Bone marrow smear. MGG-stained:
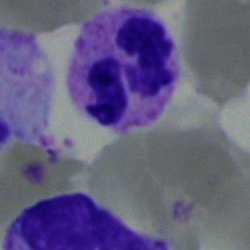 Cell at the center identified as a neutrophil (segmented).